Field centered on one cell · 250×250 · bone marrow smear:
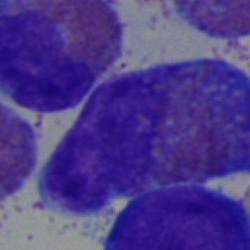

This is an eosinophilic granulocyte.